Bone marrow aspirate smear. May-Grünwald-Giemsa stain.
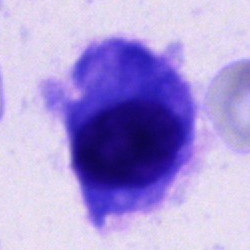Cell: other cell type.